Bone marrow aspirate smear
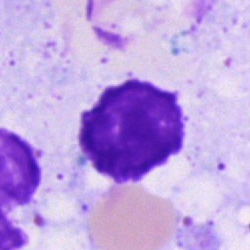

Morphological class — artifact.